Bone marrow smear.
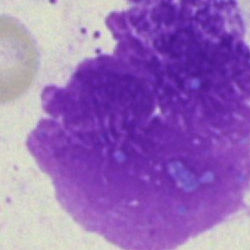
Specimen: bone marrow aspirate smear.
Morphological class: artefact.